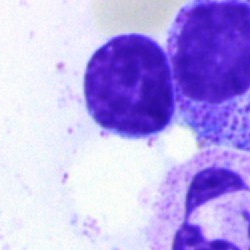
Classification — lymphocyte.